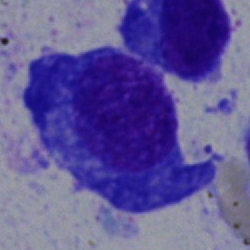
Impression → plasma cell.